Bone marrow smear.
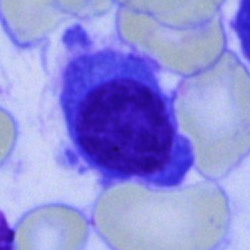
Showing an erythroblast.